May-Grünwald-Giemsa/Pappenheim stain. Bone marrow smear:
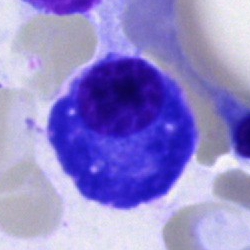

The cell type is plasma cell.